250×250. Bone marrow aspirate smear — 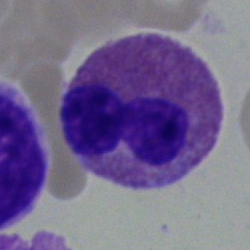 This is an eosinophil.